Bone marrow aspirate smear: 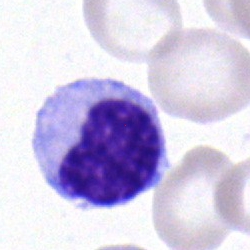Morphological class = metamyelocyte.